May-Grünwald-Giemsa/Pappenheim stain; bone marrow smear: 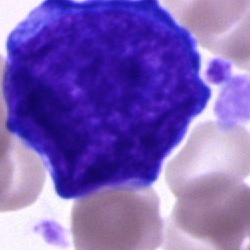
Morphology — proerythroblast.